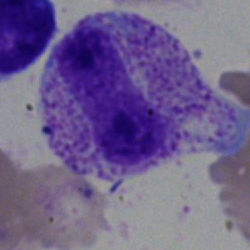
Q: What type of cell is this?
A: A stab cell.